MGG-stained. CellaVision DM96. Peripheral blood smear
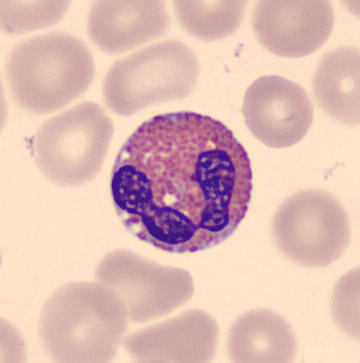Q: Identify the cell.
A: It is an eosinophil.